Bone marrow aspirate smear.
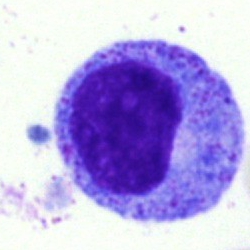
Morphological class — promyelocyte.